Bone marrow aspirate smear
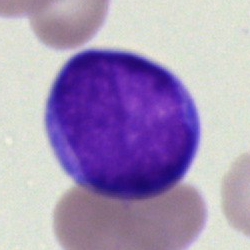{"cell_type": "blast"}